Peripheral blood film: 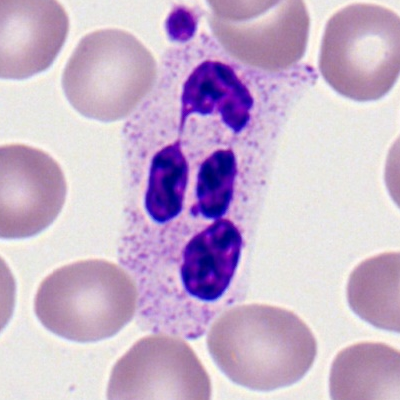This is a neutrophil (segmented).